Bone marrow aspirate smear. Cropped around one cell
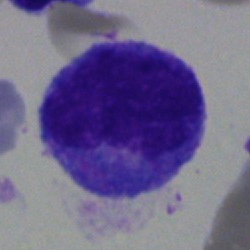
Q: Which cell type is shown here?
A: Promyelocyte.